Bone marrow aspirate smear: 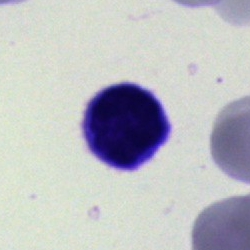 Lymphocyte.